Single-cell crop. Bone marrow smear — 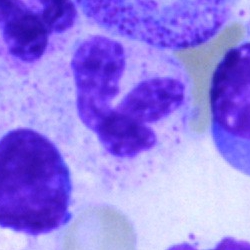Q: What is the morphological classification of this cell?
A: This is a segmented neutrophil.